Bone marrow smear; 250 by 250 pixels — 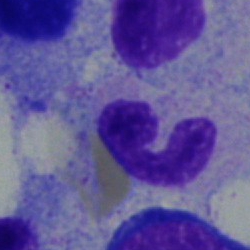Q: What is the morphological classification of this cell?
A: This is a band-form neutrophil.